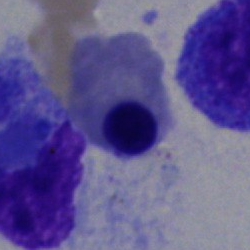

Q: What is the morphological classification of this cell?
A: It is a nucleated red blood cell.